Bone marrow aspirate smear. 40× objective, oil immersion.
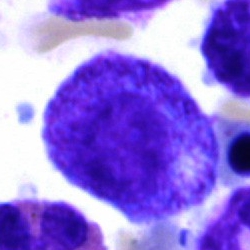

Q: What type of cell is this?
A: It is a progranulocyte.